Bone marrow aspirate smear — 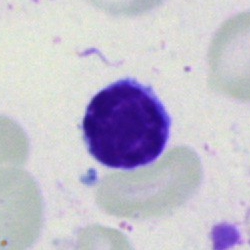
Impression → lymphocyte.